Bone marrow aspirate smear. Single-cell crop. 250×250:
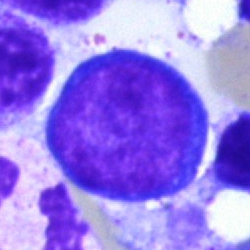

Showing a proerythroblast.